Bone marrow smear; MGG-stained; 250×250: 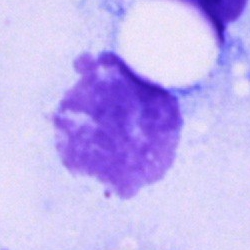 Specimen: bone marrow aspirate smear.
Morphological class: artefact.